40× oil immersion · image size 250×250 · bone marrow smear: 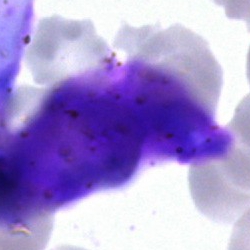
This is an artefact.